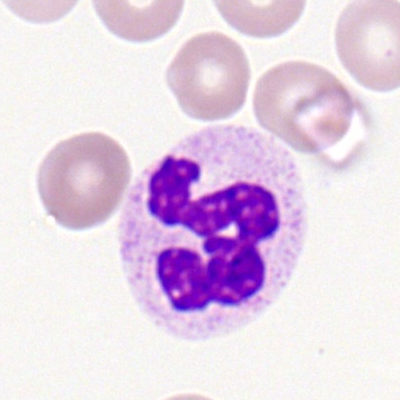Impression → polymorphonuclear neutrophil.